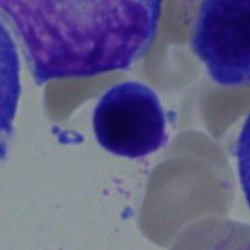

Morphological class = lymphocyte.